Romanowsky-stained. Peripheral blood smear. M8 digital microscope (Precipoint), 100× oil immersion:
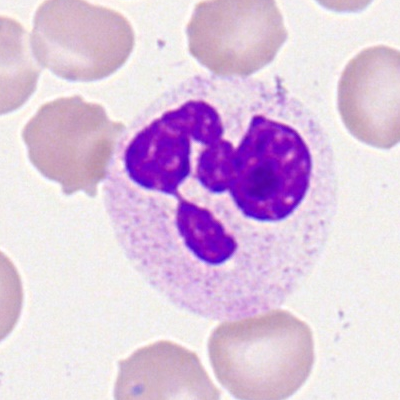
Morphology consistent with a polymorphonuclear neutrophil.